Brightfield microscopy, 40× oil immersion; bone marrow smear — 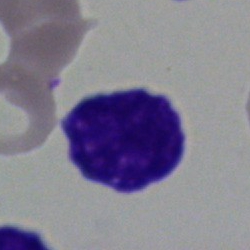 Showing a blast.